Bone marrow aspirate smear: 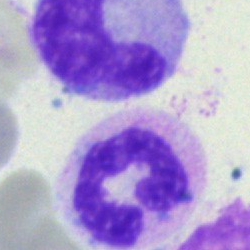 Morphology consistent with a polymorphonuclear neutrophil.